Bone marrow aspirate smear — 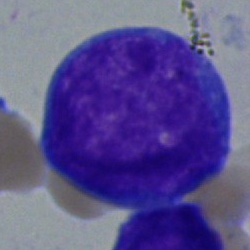

Morphology → blast cell.